Bone marrow aspirate smear:
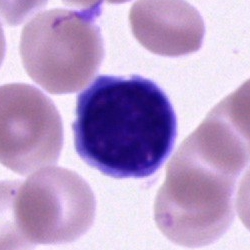A lymphocyte.